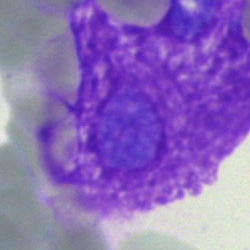 Artifact.